Brightfield microscopy, 40× oil immersion; bone marrow aspirate smear.
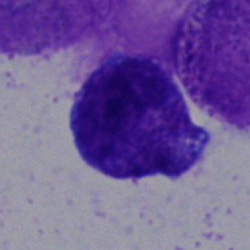
Specimen: bone marrow aspirate smear.
Morphological class: progranulocyte.
Lineage: myeloid.